Bone marrow smear:
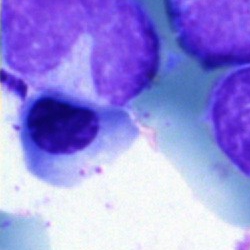Specimen: bone marrow smear.
Morphological class: erythroblast.
Lineage: erythroid.